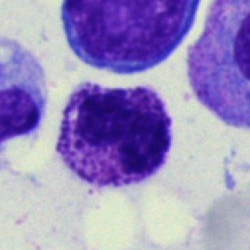

Morphology consistent with a basophil.